Field centered on one cell · brightfield, 40× oil-immersion objective · bone marrow smear — 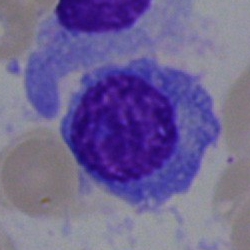

Morphological class = plasma cell.